40× oil immersion; bone marrow aspirate smear.
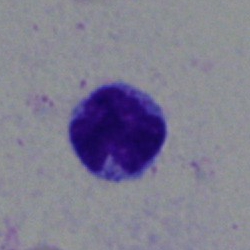Morphology consistent with a lymphocyte.